Peripheral blood smear. 400×400 px:
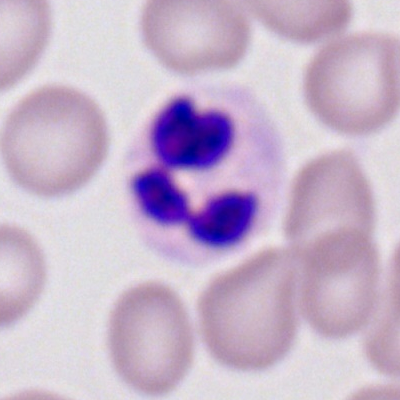

The morphological class is neutrophil (segmented).